Bone marrow aspirate smear; 250 by 250 pixels
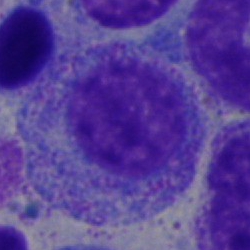 Myelocyte.